Peripheral blood smear. Single-cell crop.
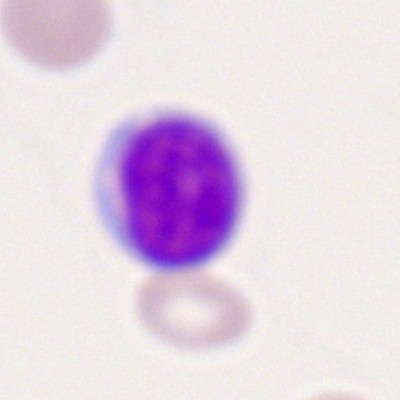

Morphological class = typical lymphocyte.